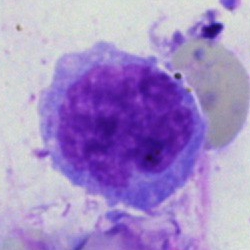 Morphology → monocyte.